Single-cell crop; bone marrow smear
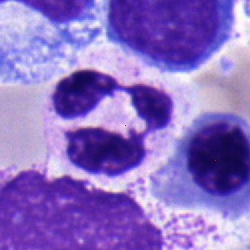Impression — segmented neutrophil.